Bone marrow aspirate smear:
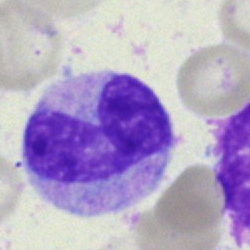

A monocyte.